Bone marrow aspirate smear.
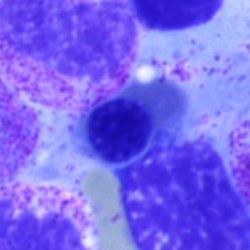 Specimen: bone marrow aspirate smear.
Morphological class: normoblast.
Lineage: erythroid.